Bone marrow aspirate smear. MGG-stained. 40× objective, oil immersion: 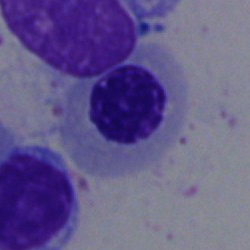 Q: What is the morphological classification of this cell?
A: This is a nucleated red cell.